Bone marrow aspirate smear: 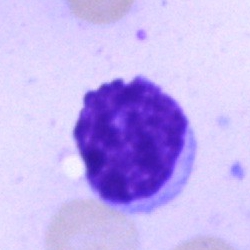
Cell at the center identified as a lymphocyte.